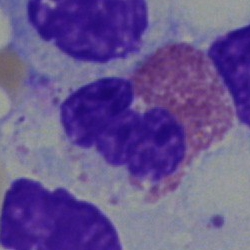
Q: What cell is this?
A: An eosinophil.